Bone marrow aspirate smear · Pappenheim-stained:
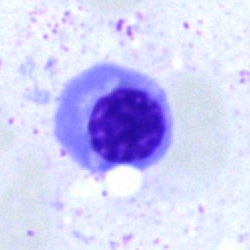
A nucleated red blood cell.